MGG-stained. Bone marrow smear.
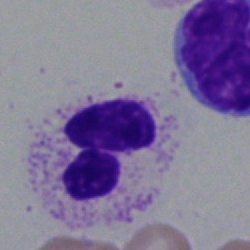Cell type — segmented neutrophil.